250×250 px · bone marrow aspirate smear — 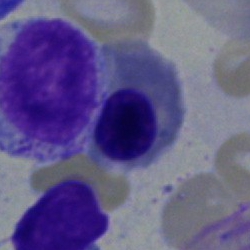Nucleated red cell.